Bone marrow aspirate smear: 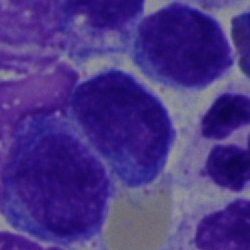Q: What type of cell is this?
A: It is a lymphocyte.